Field centered on one cell. Peripheral blood smear — 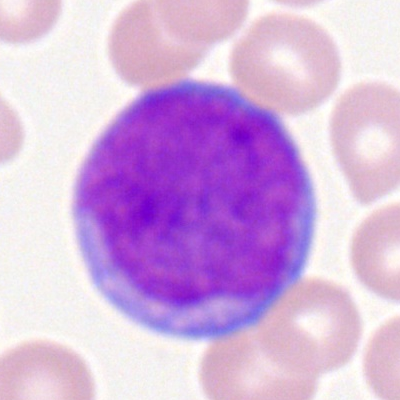

The cell type is myeloid blast.